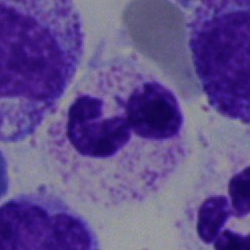 Single-cell crop from a bone marrow smear: polymorphonuclear neutrophil.